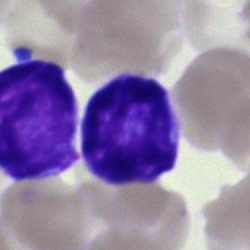

Specimen: bone marrow smear.
Morphological class: lymphocyte.
Lineage: lymphoid.